40× oil immersion. Bone marrow smear:
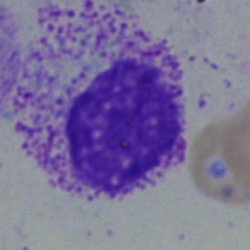
Showing a myelocyte.